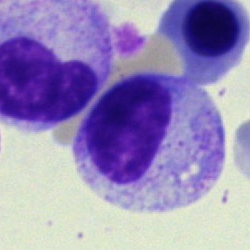 Classification — myelocyte.